Bone marrow aspirate smear. Cell of interest centered in the field: 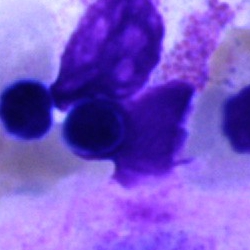 Q: What is shown here?
A: An artifact.